Bone marrow aspirate smear · cell of interest centered in the field: 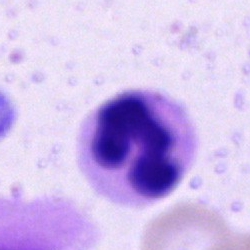Q: What is the morphological classification of this cell?
A: It is a segmented neutrophil.